MGG-stained; bone marrow smear — 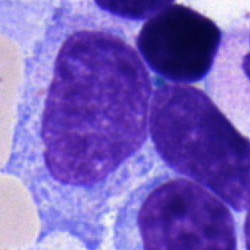 Specimen: bone marrow aspirate smear.
Morphological class: lymphocyte.
Lineage: lymphoid.